Bone marrow aspirate smear
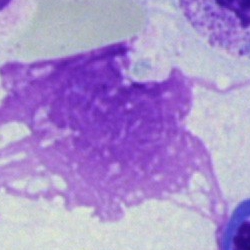

The cell shown is an artifact.